MGG-stained · field centered on one cell · bone marrow smear.
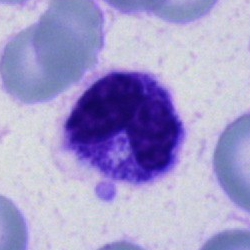 Cell at the center identified as a segmented neutrophil.